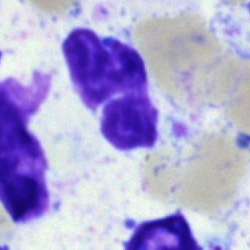
Specimen: bone marrow smear.
Classification: segmented neutrophil.
Lineage: myeloid.